Bone marrow smear.
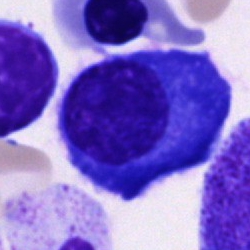
Q: What is shown here?
A: A plasmacyte.